Bone marrow smear:
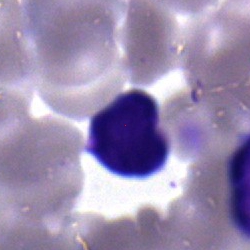
The cell is lymphocyte.